Bone marrow smear.
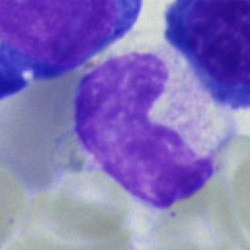 Cell at the center identified as a band-form neutrophil.